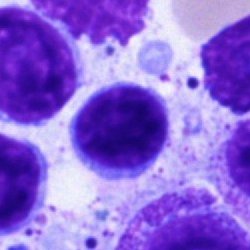The cell shown is a lymphocyte.